Field centered on one cell · bone marrow smear:
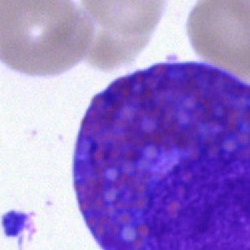
An eosinophilic granulocyte.